Bone marrow smear · 40× objective, oil immersion.
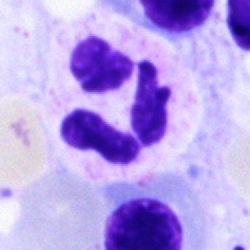 Q: What is shown here?
A: This is a segmented neutrophil.